Bone marrow aspirate smear:
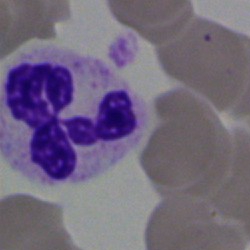 Morphology consistent with a polymorphonuclear neutrophil.